Bone marrow smear — 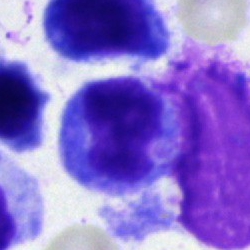Specimen: bone marrow aspirate smear.
Classification: monocyte.
Lineage: myeloid.